Bone marrow aspirate smear
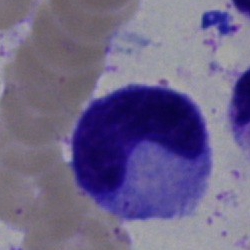 Q: What cell is this?
A: Neutrophil (band).